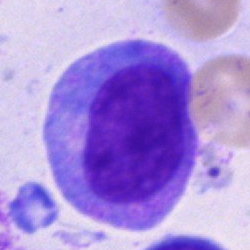

Q: What type of cell is this?
A: Promyelocyte.